Image size 250×250; bone marrow smear.
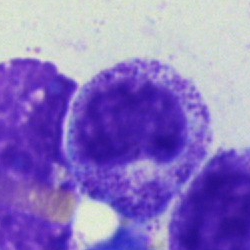
Cell: metamyelocyte.